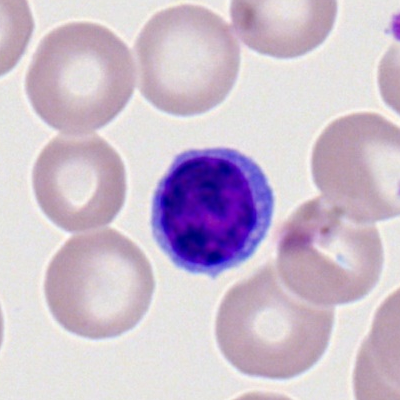
A typical lymphocyte.